Bone marrow aspirate smear; 40× oil immersion — 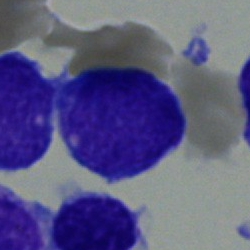
Blast cell.